Bone marrow aspirate smear.
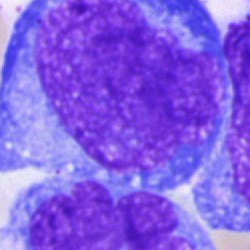
Cell: blast.